Bone marrow aspirate smear:
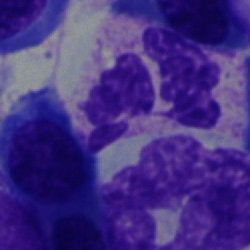Classification — polymorphonuclear neutrophil.